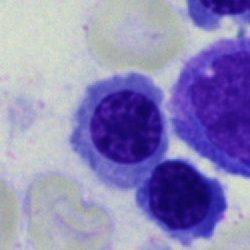

Morphological class = erythroblast.